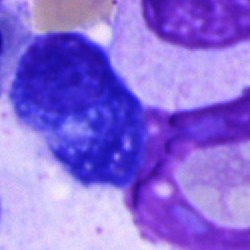
Morphological class — artefact.